Bone marrow aspirate smear: 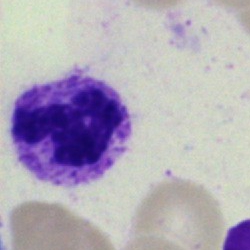This is a neutrophil (segmented).